40× objective, oil immersion · bone marrow aspirate smear — 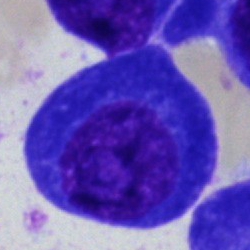

Cell type — plasmacyte.